Bone marrow smear:
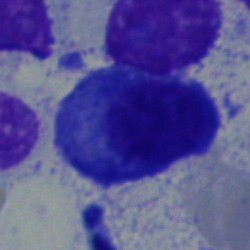Showing a plasma cell.